Peripheral blood film.
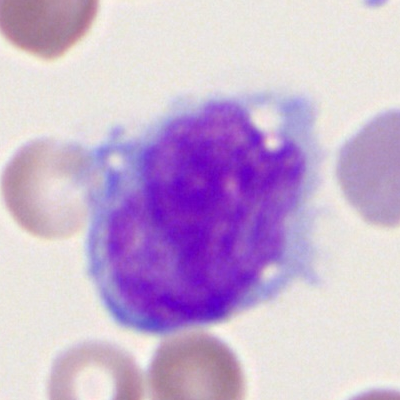The cell shown is a monocyte.